Bone marrow aspirate smear; 40× oil immersion.
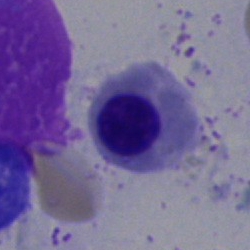An erythroblast.